Bone marrow smear.
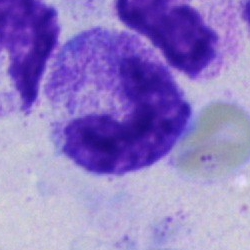 Morphological class = band neutrophil.